Bone marrow smear
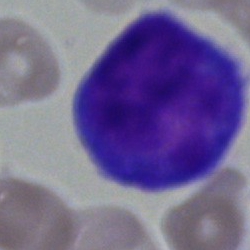
Cell type = progranulocyte.